Bone marrow aspirate smear.
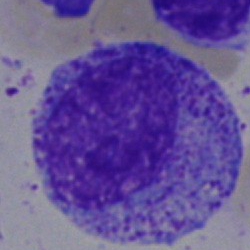 Cell — promyelocyte.